Bone marrow smear.
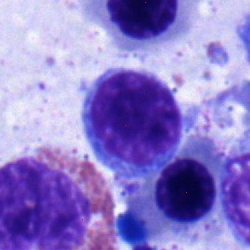
Cell = lymphocyte.